400 by 400 pixels. Romanowsky-type stain. Peripheral blood film:
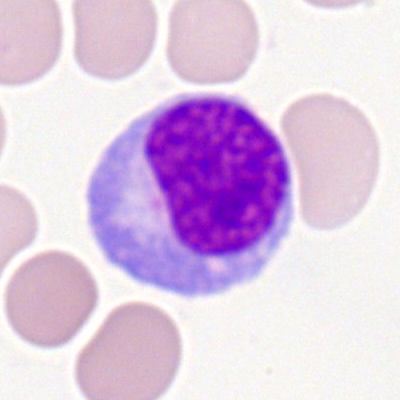 A lymphocyte.